Bone marrow aspirate smear — 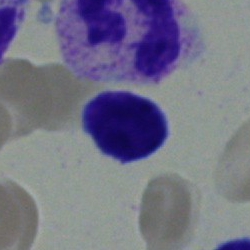

Lymphocyte.